Bone marrow aspirate smear:
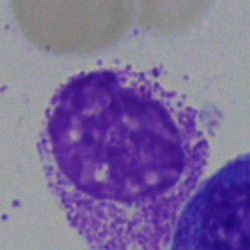The cell shown is a myelocyte.